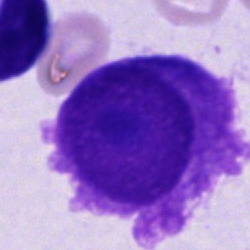 Showing a plasma cell.